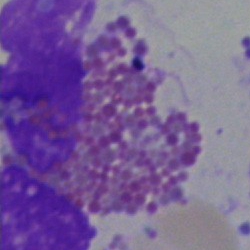

Cell at the center identified as an eosinophilic granulocyte.